Peripheral blood film: 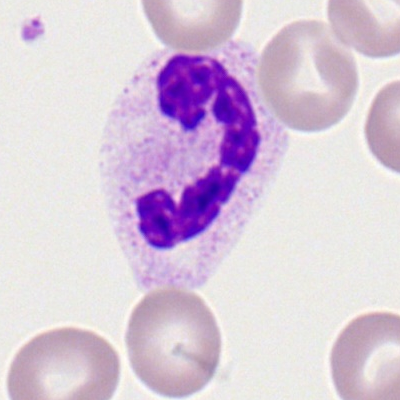
Q: Identify the cell.
A: A neutrophil (segmented).